Bone marrow aspirate smear: 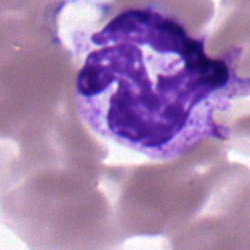Classification — segmented neutrophil.